Bone marrow aspirate smear — 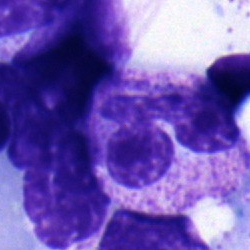
The cell shown is a polymorphonuclear neutrophil.